Bone marrow aspirate smear: 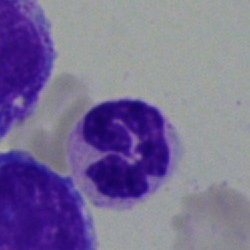

The cell shown is a neutrophil (segmented).